Bone marrow aspirate smear — 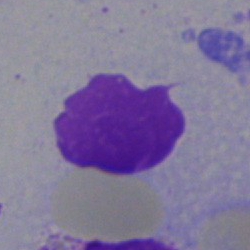

Q: What is shown here?
A: An artefact.